Image size 250×250; bone marrow aspirate smear; May-Grünwald-Giemsa stain — 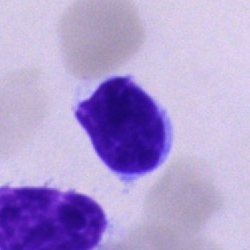 Cell — lymphocyte.